Bone marrow smear — 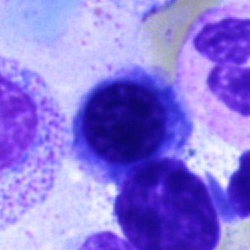
Normoblast.